Bone marrow aspirate smear.
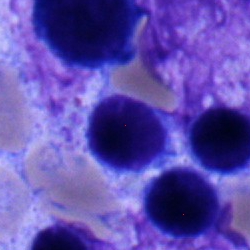The cell is lymphocyte.